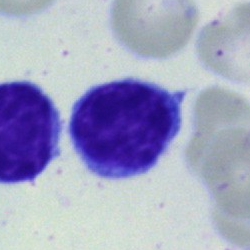Morphology — lymphocyte.